Pappenheim-stained; bone marrow aspirate smear:
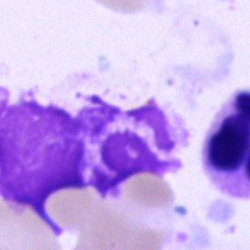
The cell type is artefact.